Bone marrow aspirate smear
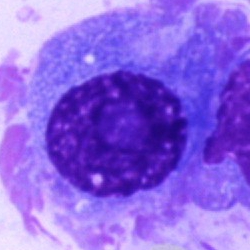
Cell = plasmacyte.